Bone marrow smear:
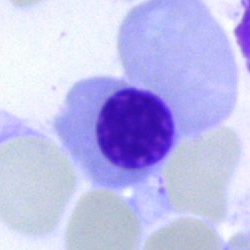Showing a nucleated red blood cell.